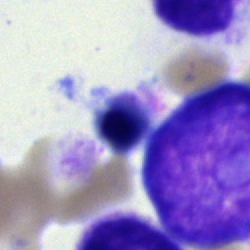 Cell type: erythroblast.